Bone marrow aspirate smear: 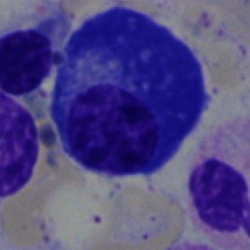Q: What type of cell is this?
A: A plasmacyte.